Bone marrow aspirate smear — 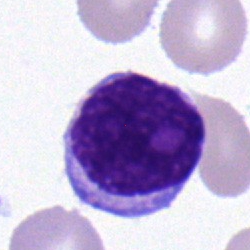

Lymphocyte.